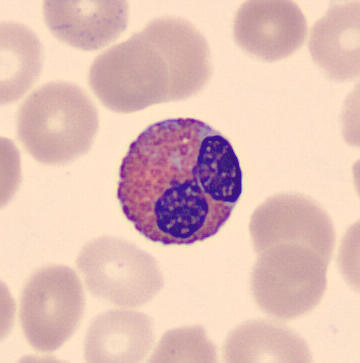 Image: Peripheral blood film.

Q: What is shown here?
A: This is an eosinophil.